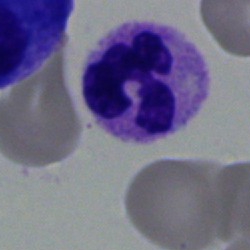

Morphology consistent with a polymorphonuclear neutrophil.